Brightfield, 40× oil-immersion objective · bone marrow smear: 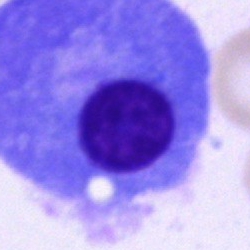
Morphological class: plasma cell.